40× oil immersion. Bone marrow aspirate smear — 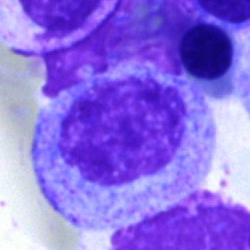

{"cell_type": "promyelocyte", "lineage": "myeloid"}